Bone marrow aspirate smear: 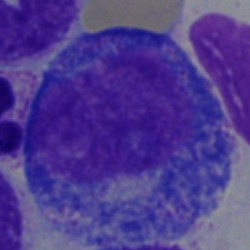 Showing a promyelocyte.